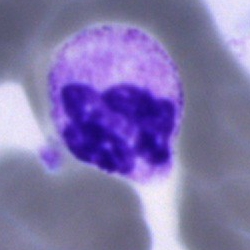 Showing a neutrophil (segmented).